Bone marrow aspirate smear:
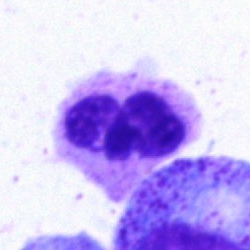

Specimen: bone marrow smear.
Cell: neutrophil (segmented).
Lineage: myeloid.